Bone marrow aspirate smear · MGG-stained.
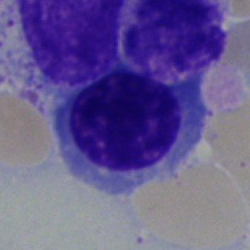
Cell = nucleated red blood cell.